Bone marrow aspirate smear. 250 by 250 pixels — 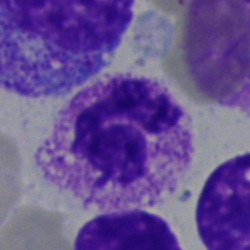

The classification is segmented neutrophil.